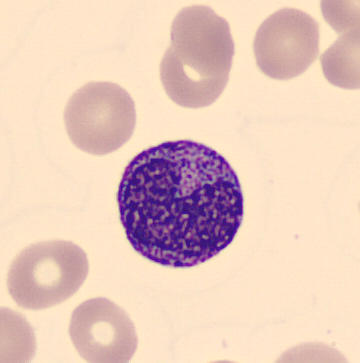

Metamyelocyte.
Image: Peripheral blood smear; MGG stain.